Bone marrow smear · brightfield, 40× oil-immersion objective.
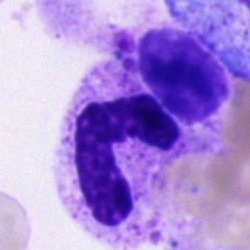
The cell is stab cell.